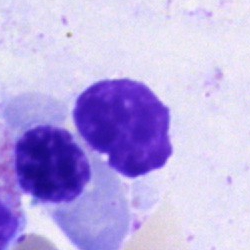
Morphological class = normoblast.